Bone marrow smear — 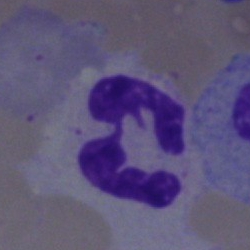
{"cell_type": "segmented neutrophil", "lineage": "myeloid"}